Bone marrow smear
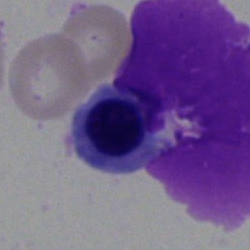Morphology → nucleated red cell.